Bone marrow smear · 250 by 250 pixels · 40× objective, oil immersion — 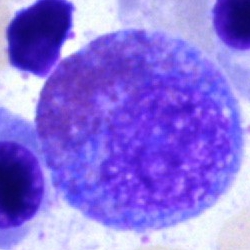Q: Which cell type is shown here?
A: This is a progranulocyte.